Bone marrow aspirate smear. MGG-stained
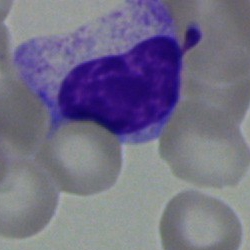The cell shown is a myelocyte.